Bone marrow aspirate smear — 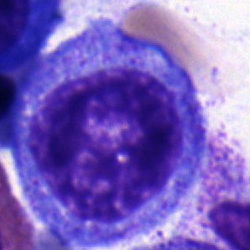

Morphology — progranulocyte.